Bone marrow smear:
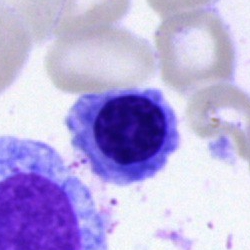

A nucleated red cell.